40× objective, oil immersion · bone marrow smear: 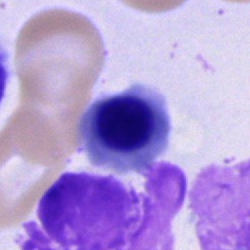

Showing a nucleated red cell.